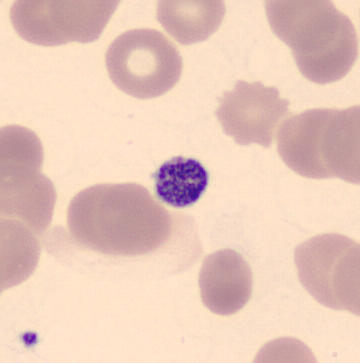 Acquisition: Peripheral blood smear. Morphology → thrombocyte.